Single-cell crop; 250×250 px; bone marrow aspirate smear.
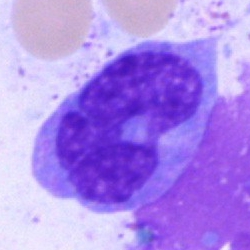
{"cell_type": "monocyte", "lineage": "myeloid"}